Bone marrow smear — 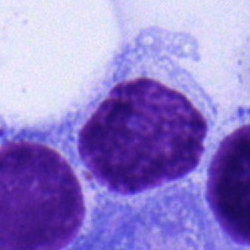Cell — lymphocyte.